Bone marrow aspirate smear · Pappenheim-stained · single-cell crop — 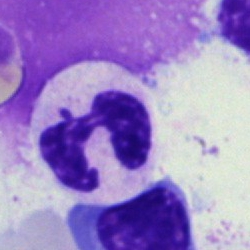Q: What cell is this?
A: This is a polymorphonuclear neutrophil.